250×250. Cell of interest centered in the field. Bone marrow aspirate smear:
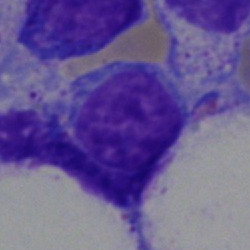

Classification: lymphocyte.